May-Grünwald-Giemsa/Pappenheim stain; image size 250×250; bone marrow aspirate smear:
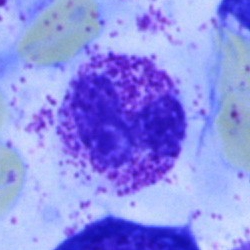
The cell shown is a polymorphonuclear neutrophil.